Bone marrow smear: 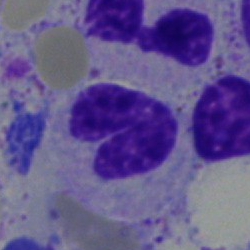 Classification = stab cell.